250×250; bone marrow aspirate smear; cell of interest centered in the field.
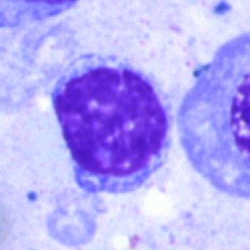 Q: What is shown here?
A: This is an artifact.